Bone marrow aspirate smear — 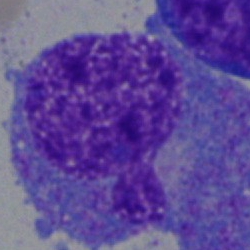Q: What is shown here?
A: Progranulocyte.